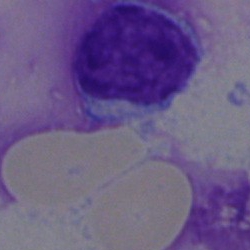
The morphological class is lymphocyte.